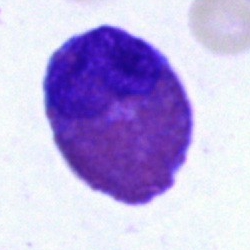

An eosinophil.